Bone marrow smear:
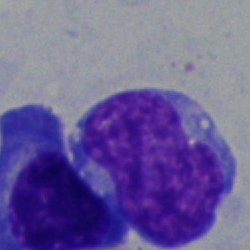

Specimen: bone marrow smear.
Morphological class: blast.